250 by 250 pixels; MGG-stained; bone marrow smear: 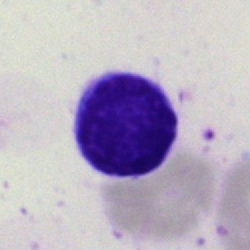

This is a lymphocyte.